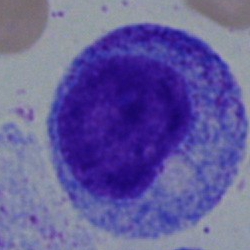
Morphology consistent with a promyelocyte.